Brightfield, 40× oil-immersion objective; bone marrow smear: 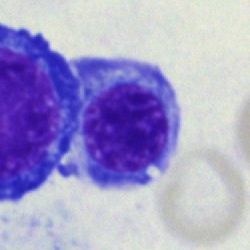

Morphological class: nucleated red blood cell.